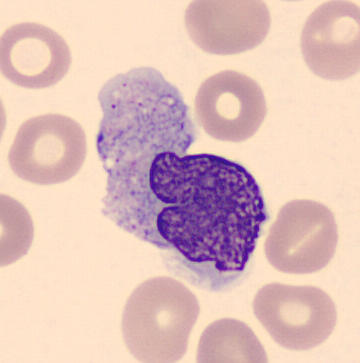

Peripheral blood smear.

Identified as a monocyte.